Bone marrow smear.
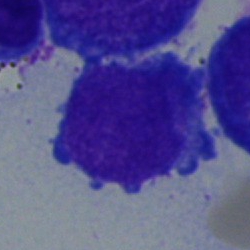 {"cell_type": "blast"}